Bone marrow smear
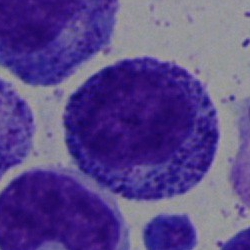
Impression — myelocyte.